Bone marrow smear:
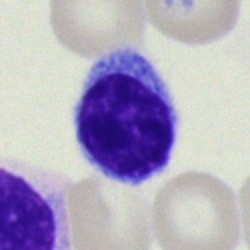 Q: What is shown here?
A: It is a lymphocyte.